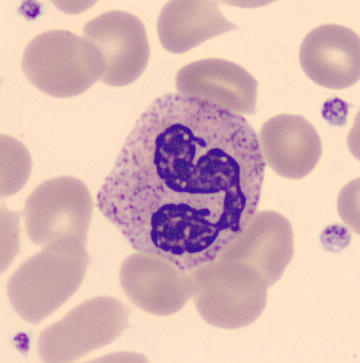{"cell_type": "polymorphonuclear neutrophil"} Image: Peripheral blood film.